Bone marrow smear: 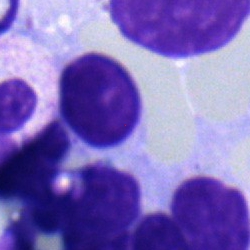
Impression → lymphocyte.